Bone marrow smear; 250×250: 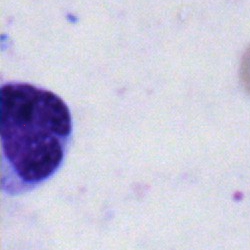 Q: What type of cell is this?
A: Band-form neutrophil.